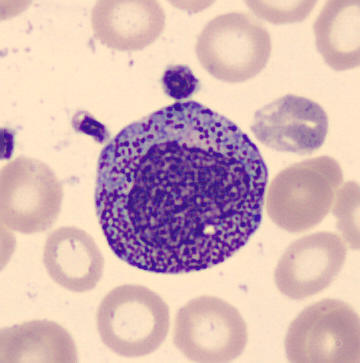

Specimen: peripheral blood smear.
Classification: myelocyte.
Lineage: myeloid.

Preparation: May Grünwald-Giemsa stain.